Bone marrow smear: 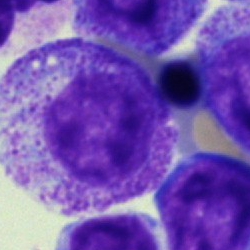

Q: What cell is this?
A: It is a promyelocyte.